Bone marrow aspirate smear; 40× objective, oil immersion; Pappenheim-stained
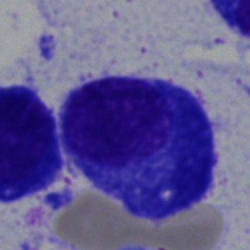
Cell: plasmacyte.